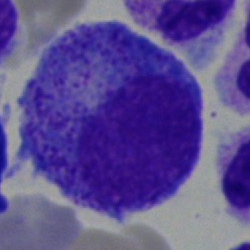This is a progranulocyte.